Brightfield, 40× oil-immersion objective; bone marrow aspirate smear
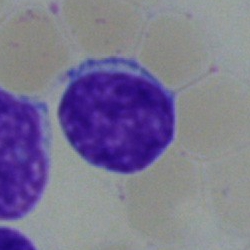

Classification — lymphocyte.